250×250; brightfield, 40× oil-immersion objective; bone marrow aspirate smear
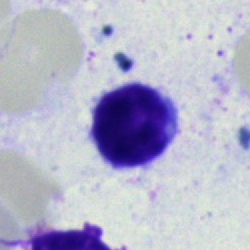Q: What is shown here?
A: Lymphocyte.